Bone marrow smear. Image size 250×250. 40× objective, oil immersion
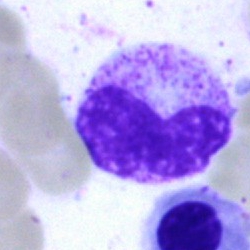 The classification is band-form neutrophil.